Bone marrow aspirate smear:
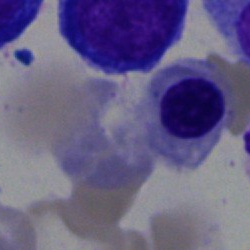

Morphology — nucleated red cell.